Bone marrow aspirate smear.
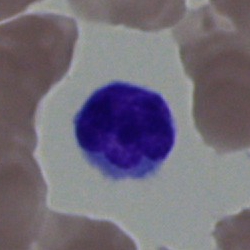

This is a lymphocyte.